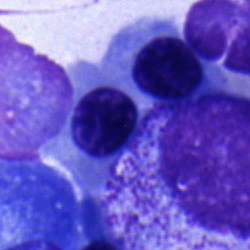

Specimen: bone marrow smear.
Cell type: myelocyte.